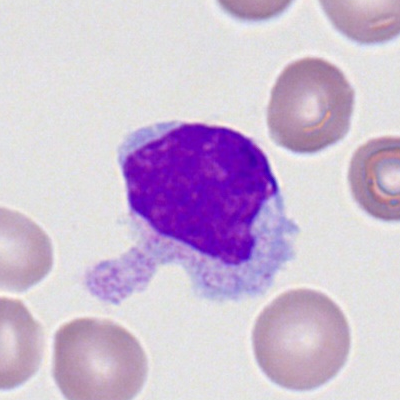Cell type = typical lymphocyte.